Bone marrow aspirate smear. 40× objective, oil immersion.
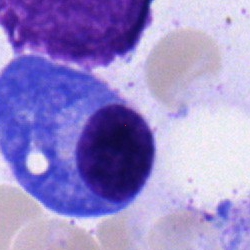A nucleated red blood cell.